Bone marrow smear
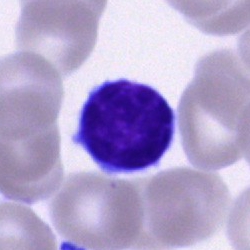

Cell at the center identified as a lymphocyte.